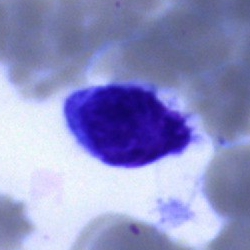
Cell at the center identified as a lymphocyte.